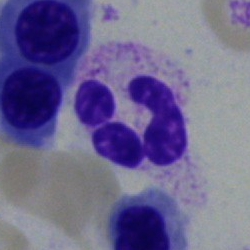
Morphology — polymorphonuclear neutrophil.